Bone marrow smear.
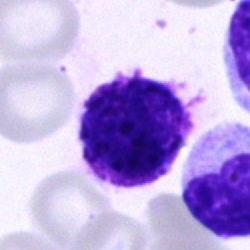Specimen: bone marrow smear.
Morphological class: basophil.